Bone marrow smear
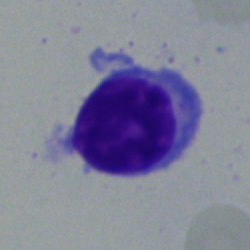The classification is lymphocyte.